Bone marrow smear — 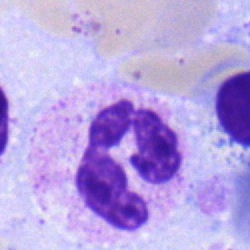Cell type — segmented neutrophil.